Peripheral blood film. 400×400 px. Cropped around one cell
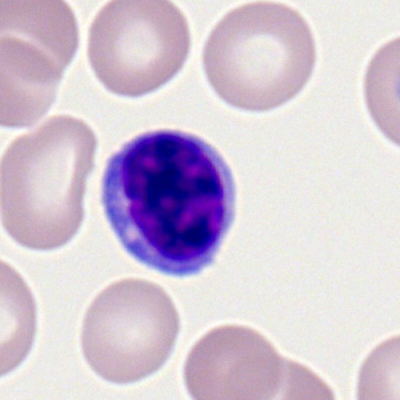

Morphology consistent with a typical lymphocyte.